Bone marrow smear: 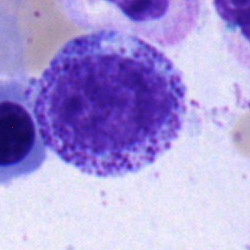
Q: What type of cell is this?
A: A myelocyte.